Bone marrow smear. Field centered on one cell: 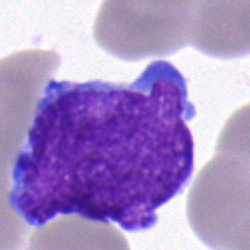Blast cell.